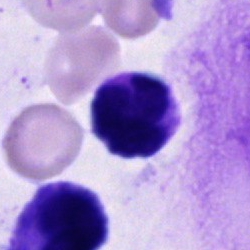
Morphology — unidentifiable cell.